Bone marrow smear
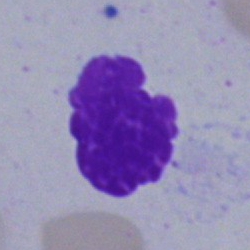
The cell shown is an artifact.